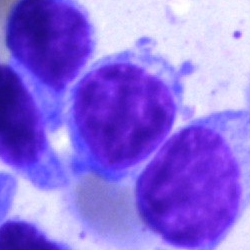

The cell shown is a lymphocyte.